Peripheral blood smear
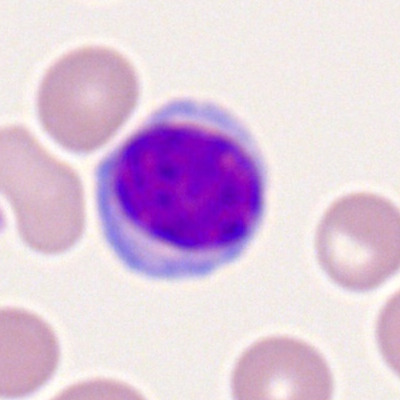
Specimen: peripheral blood film.
Classification: typical lymphocyte.
Lineage: lymphoid.